Bone marrow aspirate smear.
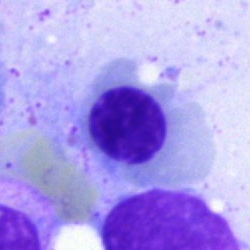
Cell type = normoblast.